Cell of interest centered in the field. Bone marrow aspirate smear:
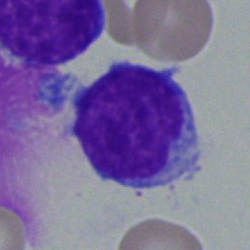 The cell shown is a lymphocyte.